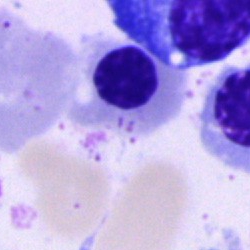 Q: Which cell type is shown here?
A: Nucleated red cell.